Bone marrow aspirate smear: 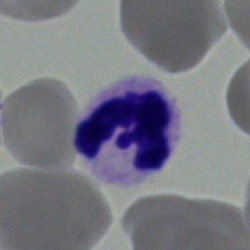 Specimen: bone marrow aspirate smear.
Cell type: polymorphonuclear neutrophil.
Lineage: myeloid.